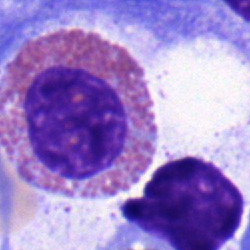
Q: What is shown here?
A: This is an eosinophilic granulocyte.